400×400. Peripheral blood film
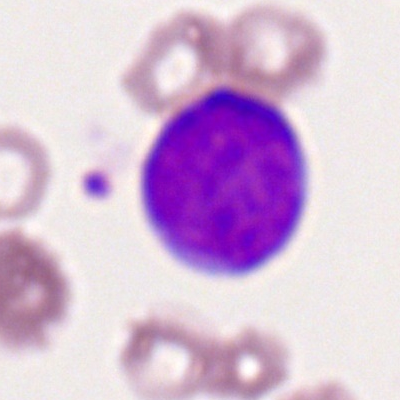 A myeloid blast.